Bone marrow aspirate smear. Field centered on one cell. MGG-stained:
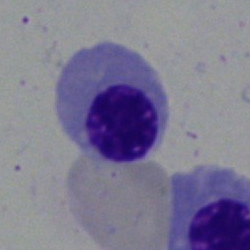 Q: What type of cell is this?
A: This is a nucleated red cell.